Bone marrow aspirate smear:
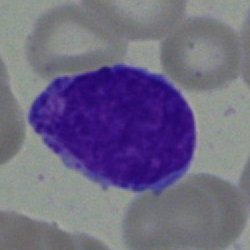 Classification — blast.